Bone marrow aspirate smear.
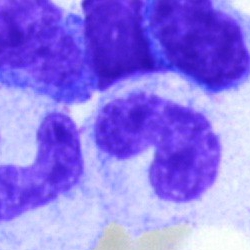
Morphology consistent with a band neutrophil.